Bone marrow aspirate smear; brightfield, 40× oil-immersion objective
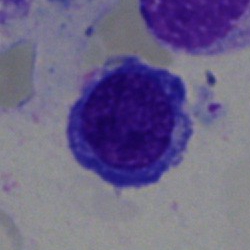
Impression → nucleated red blood cell.